Bone marrow aspirate smear.
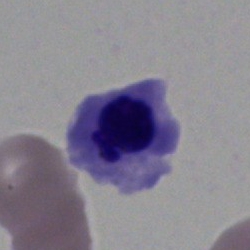
Impression — normoblast.